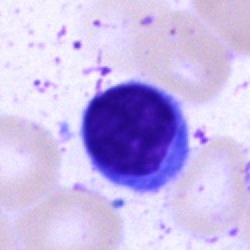Bone marrow smear showing a lymphocyte.